Bone marrow aspirate smear — 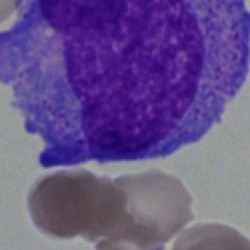
Showing a promyelocyte.